Image size 250×250. Brightfield, 40× oil-immersion objective. Bone marrow smear.
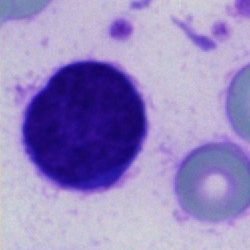An unidentifiable cell.